May-Grünwald-Giemsa stain · image size 250×250 · bone marrow aspirate smear — 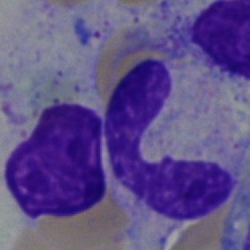 Cell type = band-form neutrophil.